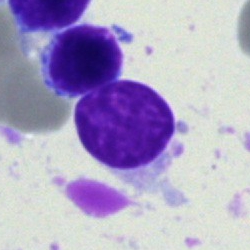

Specimen: bone marrow aspirate smear.
Classification: lymphocyte.